250×250 px. 40× oil immersion. Bone marrow aspirate smear: 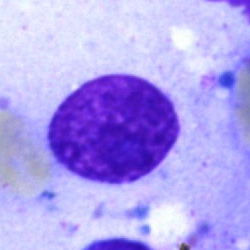

Morphological class = artefact.